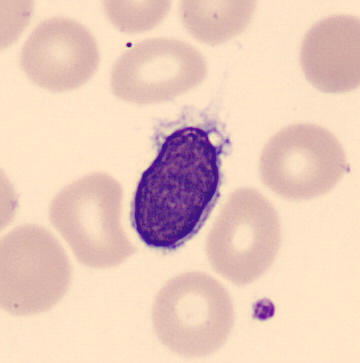

Q: What cell is this?
A: This is a lymphocyte.

Peripheral blood film.